250×250 px; bone marrow aspirate smear.
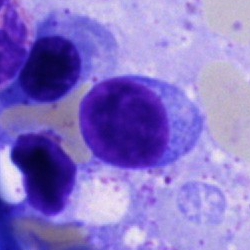

Classification: lymphocyte.